Peripheral blood film. May Grünwald-Giemsa stain. CellaVision DM96 digital cell image.
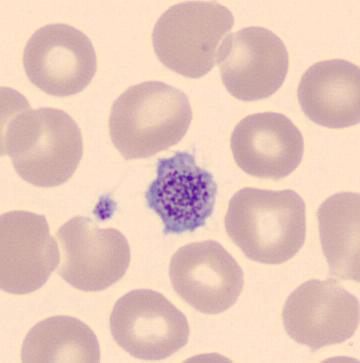 This is a platelet.